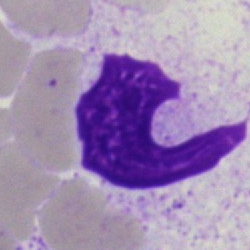

Specimen: bone marrow smear.
Morphological class: artifact.